250 by 250 pixels. Bone marrow smear. Field centered on one cell: 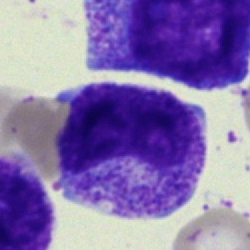

Specimen: bone marrow aspirate smear.
Cell type: band neutrophil.
Lineage: myeloid.